Cell of interest centered in the field · bone marrow smear
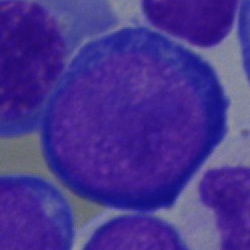 Showing a pronormoblast.